Bone marrow smear; image size 250×250:
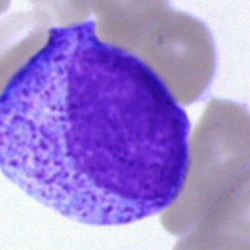Q: What cell is this?
A: This is a myelocyte.